Bone marrow smear. 250×250 px. MGG-stained.
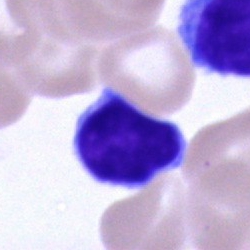Morphology — lymphocyte.